Bone marrow smear · 40× objective, oil immersion — 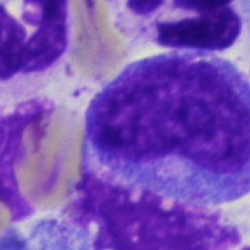

Cell at the center identified as a progranulocyte.